Bone marrow smear · brightfield, 40× oil-immersion objective:
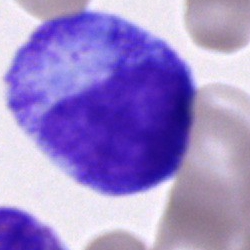Morphology — progranulocyte.